Bone marrow smear
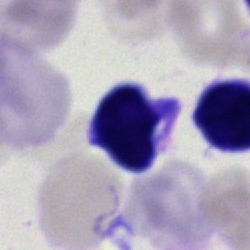
Morphology → artefact.